Bone marrow smear — 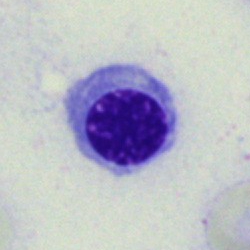Specimen: bone marrow smear.
Cell: erythroblast.